Bone marrow smear
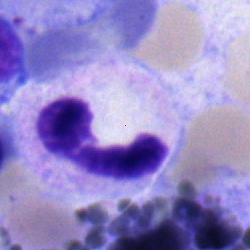

Showing a neutrophil (segmented).